Bone marrow smear. 250×250. 40× objective, oil immersion — 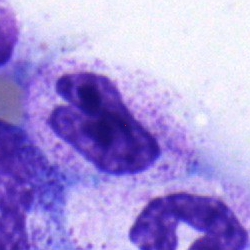
Q: What cell is this?
A: This is a band neutrophil.